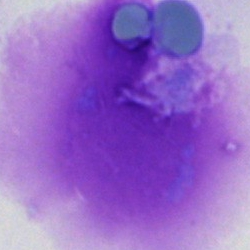 Bone marrow aspirate smear, cell at the center — artifact.